Bone marrow aspirate smear · brightfield, 40× oil-immersion objective — 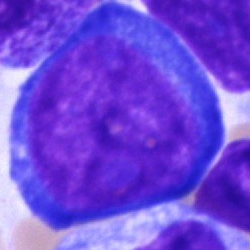

Specimen: bone marrow smear.
Cell type: pronormoblast.
Lineage: erythroid.